Field centered on one cell. Bone marrow smear:
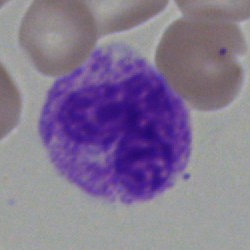The classification is band-form neutrophil.